Brightfield microscopy, 40× oil immersion · bone marrow smear:
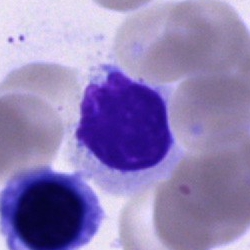
Classification = artefact.